Single-cell crop. MGG-stained. Bone marrow aspirate smear.
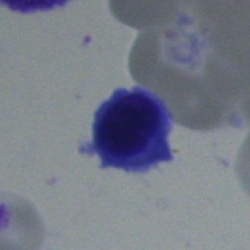 A nucleated red cell.